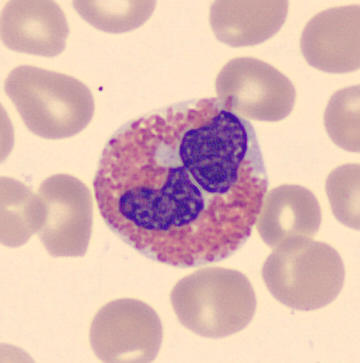 Identified as an eosinophil. Image: Peripheral blood smear; imaged on a CellaVision DM96 analyser; May Grünwald-Giemsa stain.